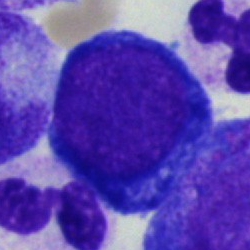
Q: What is shown here?
A: This is a pronormoblast.